Bone marrow smear
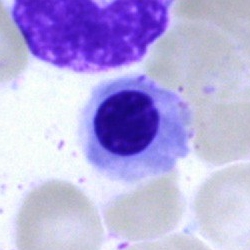 This is a normoblast.